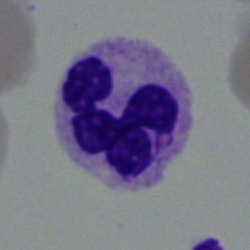The cell shown is a neutrophil (segmented).